Cropped around one cell; bone marrow smear.
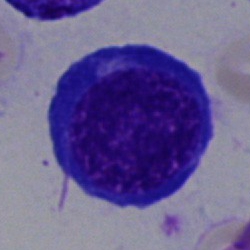 Normoblast.